Bone marrow smear · single-cell crop
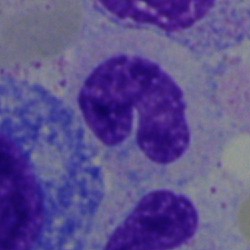
Morphology consistent with a neutrophil (band).